Bone marrow aspirate smear:
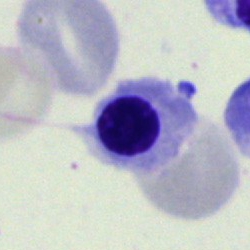Impression → normoblast.